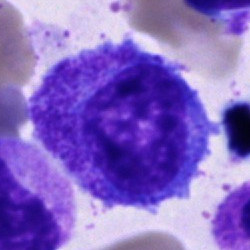

Morphological class: promyelocyte.